Bone marrow smear. 250 by 250 pixels:
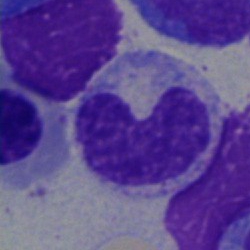 Impression → band neutrophil.